Bone marrow smear; 250×250 px; 40× objective, oil immersion: 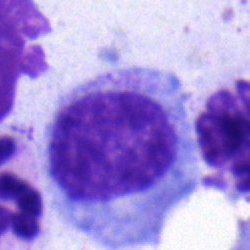Morphological class: metamyelocyte.